Bone marrow smear: 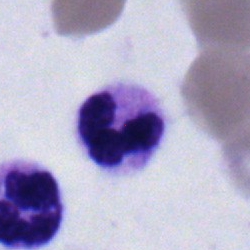 Q: What type of cell is this?
A: A neutrophil (segmented).